Bone marrow aspirate smear: 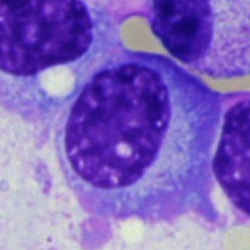

Q: Identify the cell.
A: A plasmacyte.